Bone marrow smear:
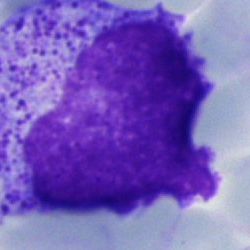 The cell shown is an artifact.